Bone marrow aspirate smear · single-cell crop
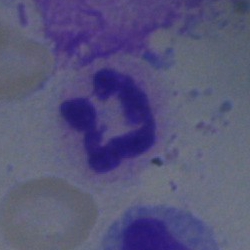 Morphology → neutrophil (segmented).